Bone marrow aspirate smear.
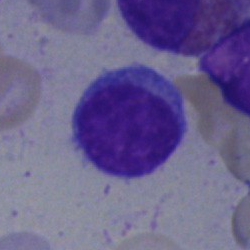

Morphological class = lymphocyte.